Bone marrow smear:
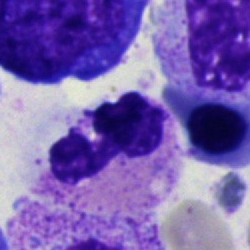
Q: Which cell type is shown here?
A: It is a polymorphonuclear neutrophil.